Peripheral blood smear.
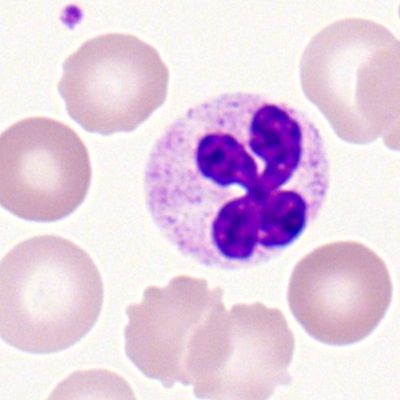
Q: What cell is this?
A: This is a segmented neutrophil.